Bone marrow smear; MGG-stained:
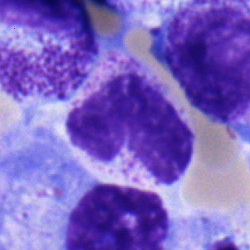 Q: What cell is this?
A: This is a neutrophil (band).